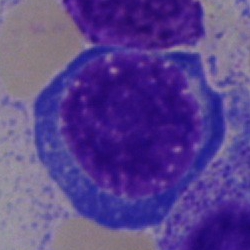

Morphology consistent with a nucleated red blood cell.